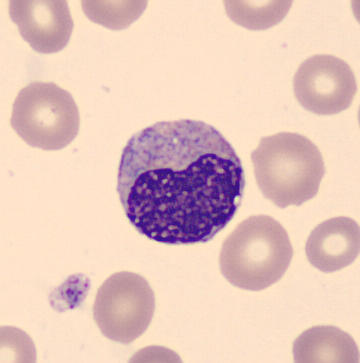

Single-cell crop.
Specimen: peripheral blood smear.
Morphological class: metamyelocyte.
Lineage: myeloid.